Peripheral blood smear
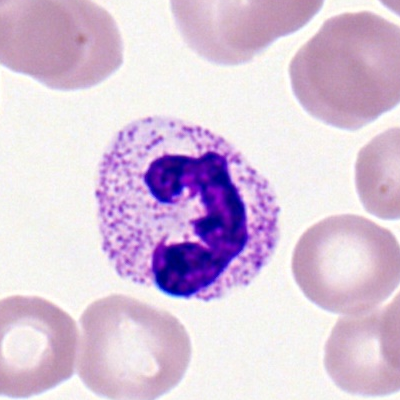 Specimen: peripheral blood smear.
Classification: segmented neutrophil.
Lineage: myeloid.